Bone marrow smear
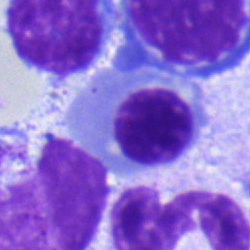Q: Which cell type is shown here?
A: An erythroblast.